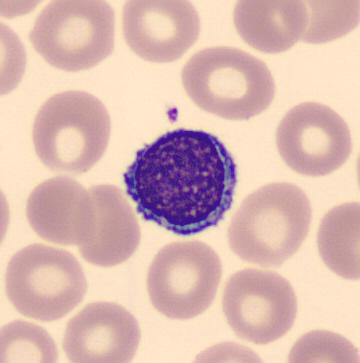 Cell: lymphocyte. Peripheral blood smear.